Bone marrow aspirate smear.
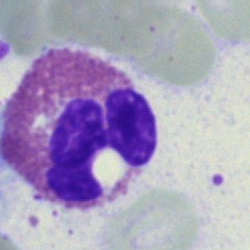 Impression — eosinophil.